Bone marrow smear.
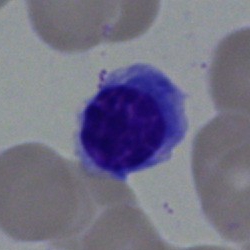
An erythroblast.